Bone marrow smear · brightfield microscopy, 40× oil immersion
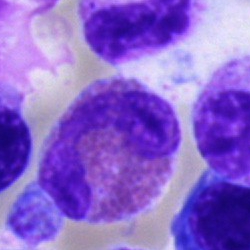
An eosinophilic granulocyte.